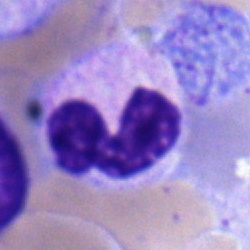
{"cell_type": "neutrophil (segmented)"}